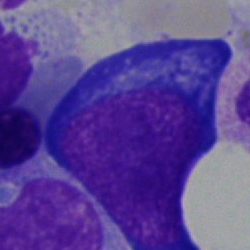
Classification: pronormoblast.